Bone marrow aspirate smear
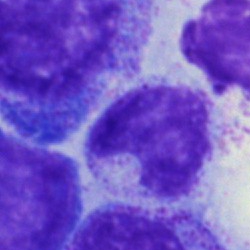 The cell shown is a metamyelocyte.